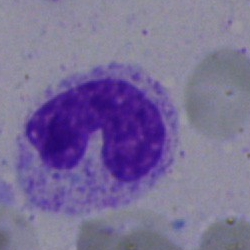

Morphological class — band-form neutrophil.